Cell of interest centered in the field. Bone marrow aspirate smear: 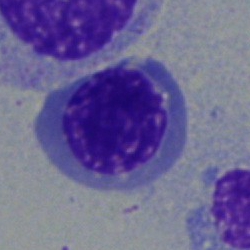This is an erythroblast.